Bone marrow smear
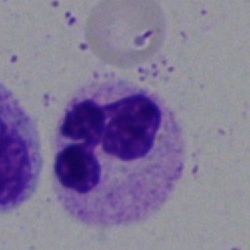

Impression — segmented neutrophil.